250 by 250 pixels; brightfield, 40× oil-immersion objective; bone marrow aspirate smear:
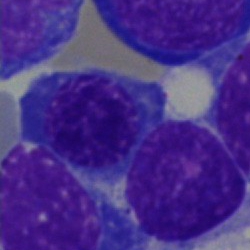Impression — nucleated red cell.